Bone marrow smear:
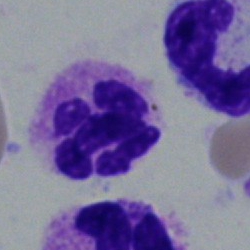

Morphology — neutrophil (segmented).